Field centered on one cell. 250×250 px. Bone marrow aspirate smear:
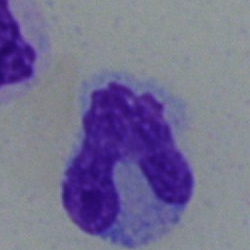
Specimen: bone marrow aspirate smear.
Cell type: monocyte.